Bone marrow smear:
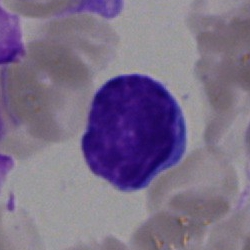

Cell type: lymphocyte.